Bone marrow smear · May-Grünwald-Giemsa/Pappenheim stain
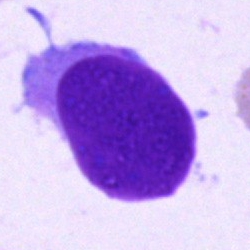
The cell shown is an artifact.